Single-cell crop. Bone marrow smear:
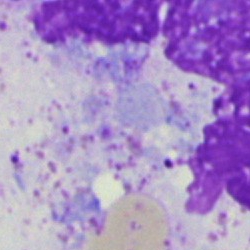
This is an artefact.